Pappenheim-stained; 250×250; bone marrow aspirate smear — 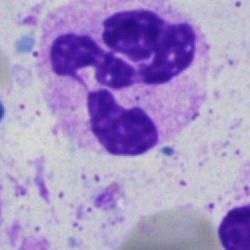

Q: What is the morphological classification of this cell?
A: It is a segmented neutrophil.